Bone marrow aspirate smear. May-Grünwald-Giemsa stain: 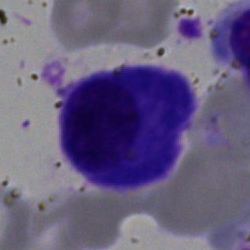
The cell is plasma cell.